250×250; bone marrow smear; cropped around one cell: 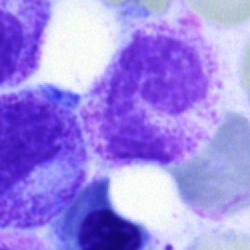
Morphology consistent with a segmented neutrophil.